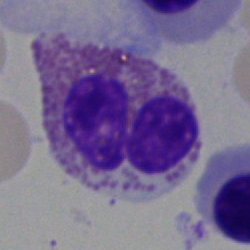
Single-cell crop from a bone marrow smear: eosinophilic granulocyte.